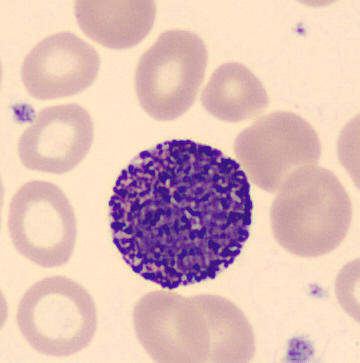 Image: Imaged on a CellaVision DM96 analyser; image size 360×363.
Specimen: peripheral blood smear.
Morphological class: basophilic granulocyte.